Peripheral blood smear · single-cell crop · 400×400: 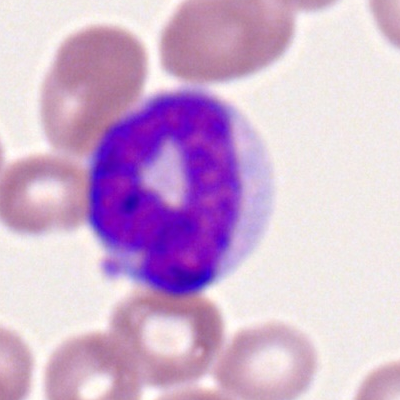
Morphology consistent with a monocyte.